Peripheral blood smear: 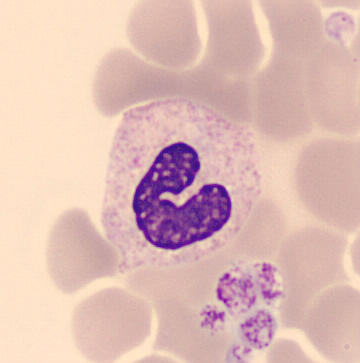 Identified as a band-form neutrophil.